Bone marrow aspirate smear · single-cell crop.
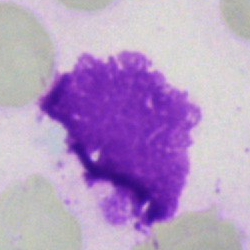
Specimen: bone marrow smear.
Morphological class: artifact.